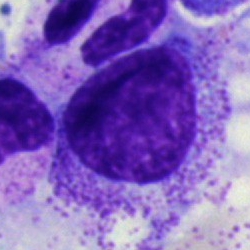

This is a myelocyte.